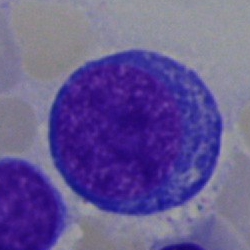

Cell type — erythroblast.